40× oil immersion · bone marrow smear: 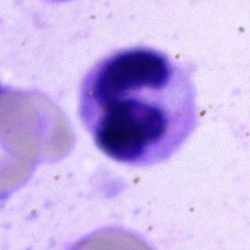Q: What is the morphological classification of this cell?
A: This is a neutrophil (segmented).